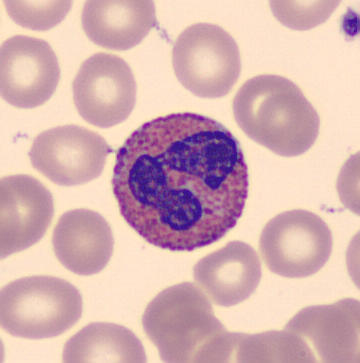
The cell is eosinophil.
Acquisition: May-Grünwald-Giemsa-stained; peripheral blood smear; 360 by 363 pixels.